MGG-stained · 250×250 · bone marrow aspirate smear
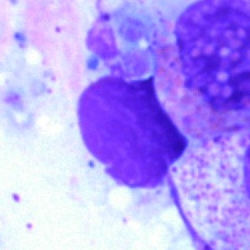Specimen: bone marrow smear.
Cell type: artefact.